Bone marrow smear · 40× objective, oil immersion: 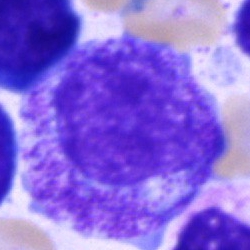

Cell — progranulocyte.